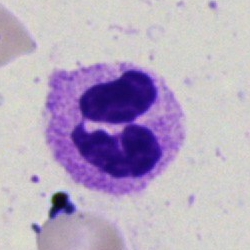{"cell_type": "segmented neutrophil"}